Bone marrow smear:
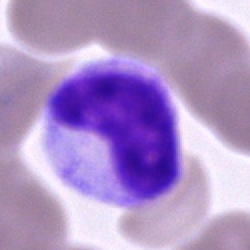

Morphology consistent with a metamyelocyte.